Bone marrow smear. May-Grünwald-Giemsa/Pappenheim stain — 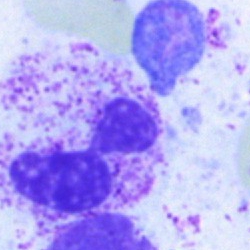
Classification = neutrophil (segmented).